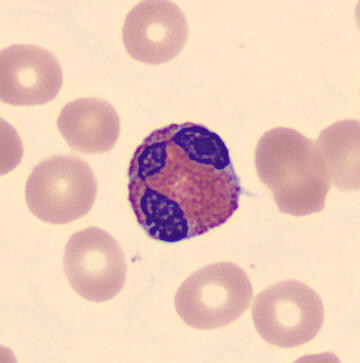

Classification — eosinophil.
Acquisition: Peripheral blood smear. Imaged on a CellaVision DM96 analyser. May Grünwald-Giemsa stain.